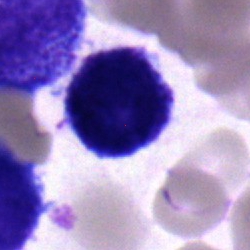A lymphocyte on a bone marrow smear.